Bone marrow aspirate smear · cropped around one cell
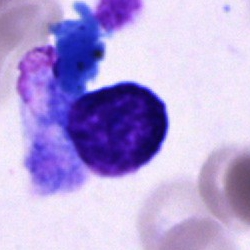An unidentifiable cell.